Bone marrow smear
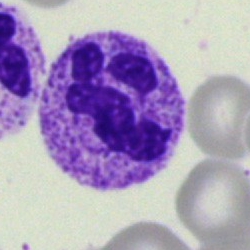 Cell = neutrophil (segmented).